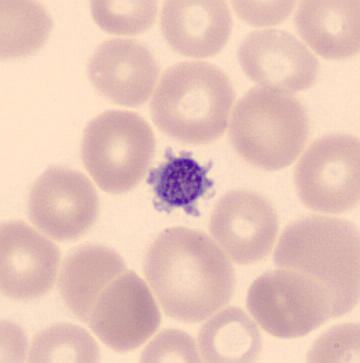
Preparation: Peripheral blood smear. Morphology → platelet.